MGG-stained. Bone marrow smear. Brightfield, 40× oil-immersion objective
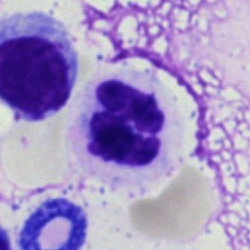Q: What is shown here?
A: Polymorphonuclear neutrophil.